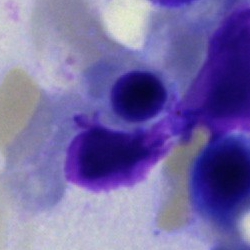An erythroblast on a bone marrow smear.